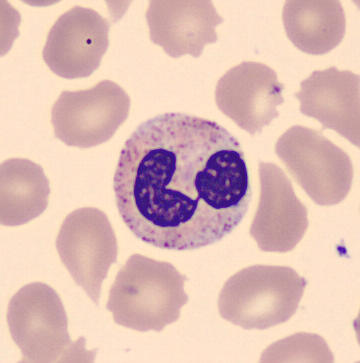
Morphology → polymorphonuclear neutrophil.